Bone marrow smear.
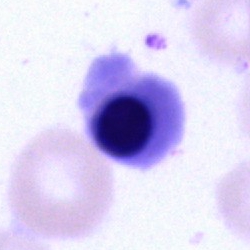Morphology → nucleated red cell.